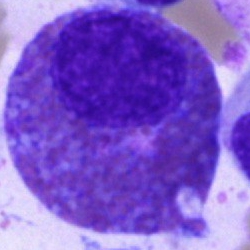 Morphology consistent with an eosinophilic granulocyte.